Bone marrow smear. Pappenheim-stained. Cropped around one cell
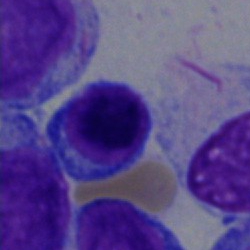
Cell — lymphocyte.